Bone marrow aspirate smear; brightfield microscopy, 40× oil immersion
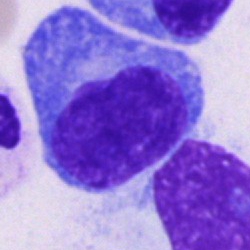

{"cell_type": "plasmacyte", "lineage": "lymphoid"}